Bone marrow smear
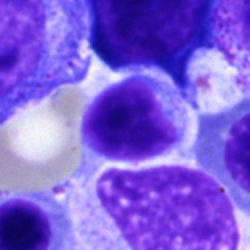 Q: Identify the cell.
A: It is a lymphocyte.